Bone marrow aspirate smear — 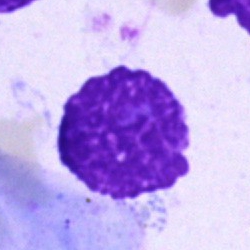
Morphological class: artefact.